Bone marrow smear: 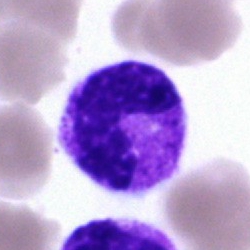

Morphology — band-form neutrophil.